250×250 · brightfield, 40× oil-immersion objective · bone marrow smear — 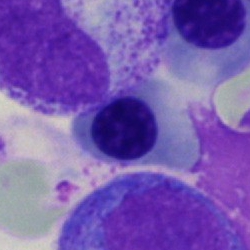 An erythroblast.